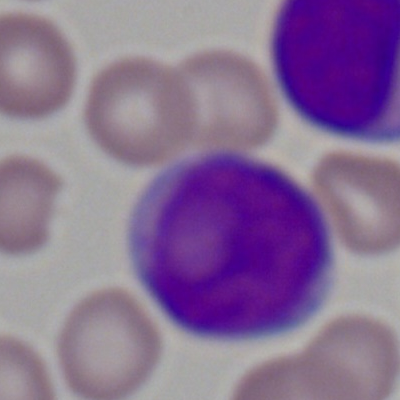
Q: What is the morphological classification of this cell?
A: Myeloid blast.